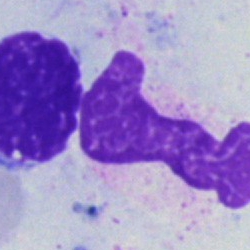 Cell = artifact.